Bone marrow smear: 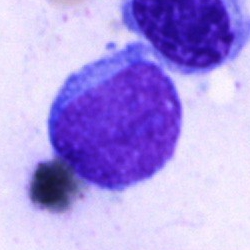
Morphology → blast cell.